Bone marrow aspirate smear: 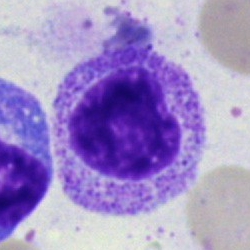 Morphology — metamyelocyte.